Bone marrow aspirate smear · image size 250×250 · 40× objective, oil immersion: 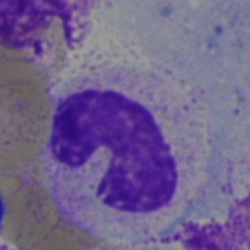 Cell: band-form neutrophil.